400 by 400 pixels. Romanowsky stain. Peripheral blood film — 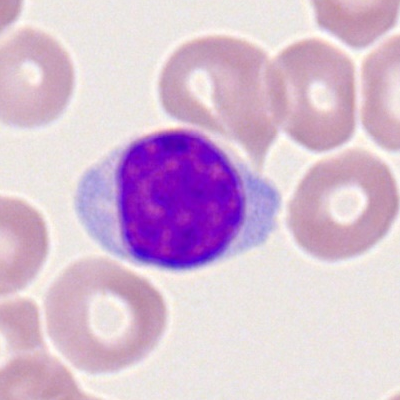Q: Which cell type is shown here?
A: Lymphocyte.